Bone marrow smear: 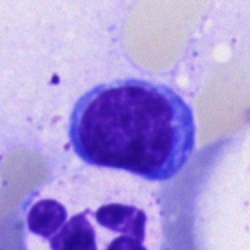 {"cell_type": "lymphocyte"}